May-Grünwald-Giemsa/Pappenheim stain; bone marrow smear
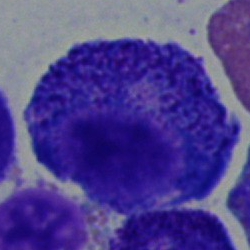 Morphological class = progranulocyte.